Bone marrow aspirate smear:
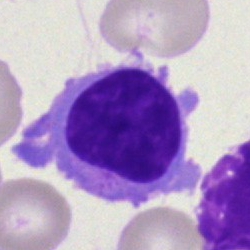 Morphology — lymphocyte.